Peripheral blood smear
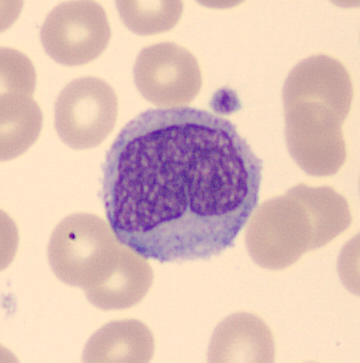Q: What type of cell is this?
A: This is a monocyte.